Bone marrow smear; 40× oil immersion: 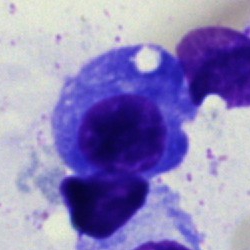 Classification: plasmacyte.